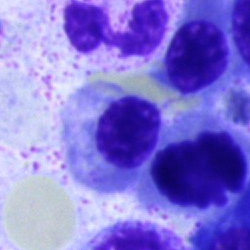

An erythroblast.